Bone marrow aspirate smear: 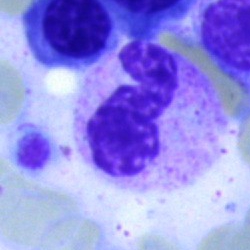

Neutrophil (segmented).